Bone marrow smear.
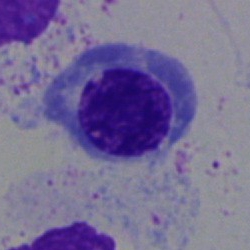

Cell type: nucleated red blood cell.